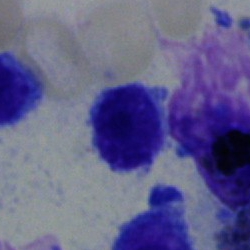

A lymphocyte on a bone marrow smear.